Bone marrow smear — 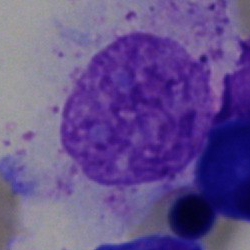 Q: What is shown here?
A: This is an artefact.